Bone marrow aspirate smear; 40× objective, oil immersion:
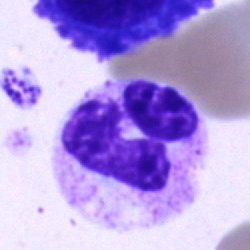 Impression — polymorphonuclear neutrophil.